Cropped around one cell · bone marrow aspirate smear · brightfield, 40× oil-immersion objective:
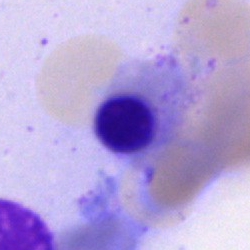

Classification — nucleated red blood cell.